Bone marrow smear; field centered on one cell:
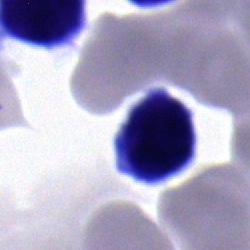 This is a lymphocyte.